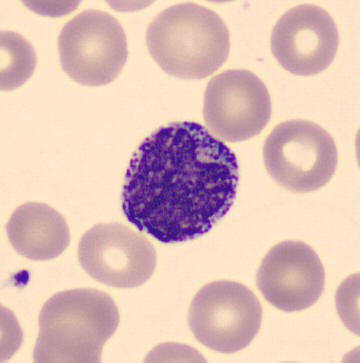Cropped around one cell · peripheral blood smear. The cell type is myelocyte.